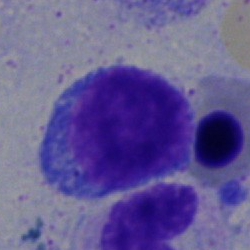

A lymphocyte.